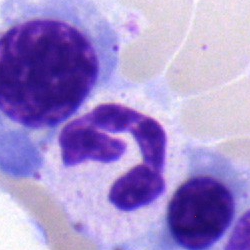
Q: Which cell type is shown here?
A: This is a segmented neutrophil.